Bone marrow aspirate smear; 250×250 px — 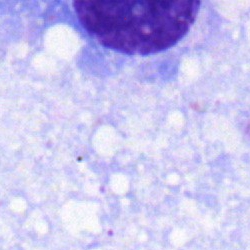

The cell shown is a plasmacyte.